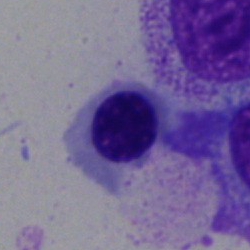
Bone marrow aspirate smear, cell at the center — normoblast.